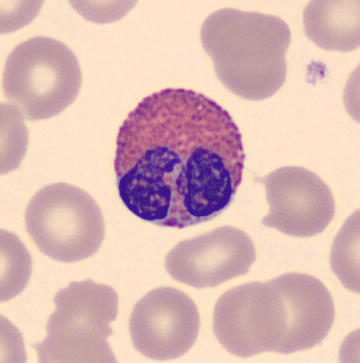 Acquisition: Peripheral blood film.
An eosinophilic granulocyte.